Brightfield, 40× oil-immersion objective; bone marrow smear; cell of interest centered in the field: 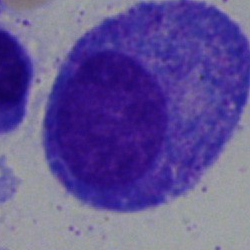Morphology consistent with a progranulocyte.